Bone marrow aspirate smear. 250 by 250 pixels:
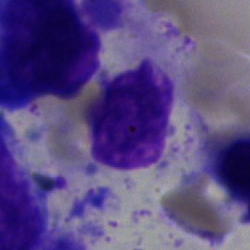Artifact.